Bone marrow aspirate smear:
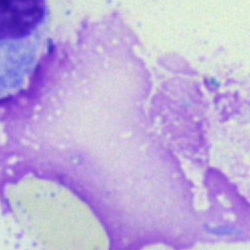
This is an artefact.